Brightfield microscopy, 40× oil immersion. Bone marrow smear
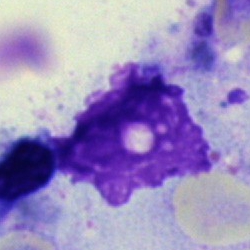

Q: What is shown here?
A: It is an artefact.